Field centered on one cell · bone marrow smear — 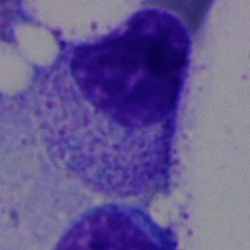

A myelocyte.